Bone marrow smear: 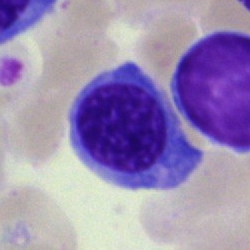

Impression — nucleated red cell.